Peripheral blood film. Field centered on one cell — 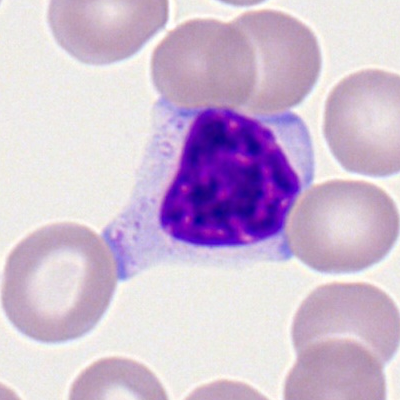

Q: What type of cell is this?
A: This is a typical lymphocyte.